40× oil immersion · bone marrow smear: 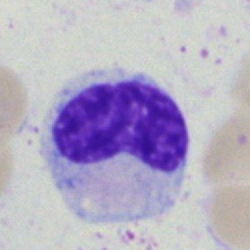Morphological class = band-form neutrophil.